Brightfield microscopy, 40× oil immersion. Cell of interest centered in the field. Bone marrow aspirate smear — 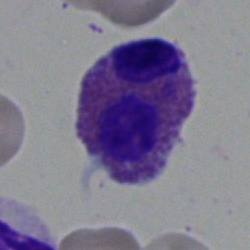

Specimen: bone marrow smear.
Cell type: eosinophil.